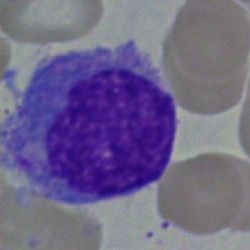
The cell is monocyte.